Bone marrow smear: 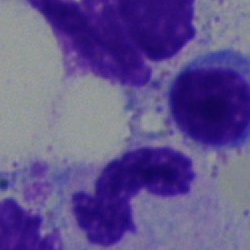
Specimen: bone marrow aspirate smear.
Cell: segmented neutrophil.